Bone marrow smear · 250 by 250 pixels.
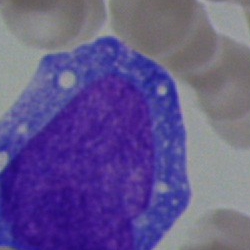 The cell shown is a blast.